Bone marrow smear; 250×250 px: 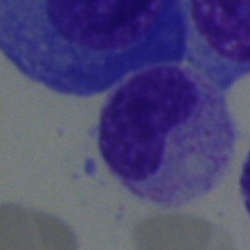

{"cell_type": "metamyelocyte"}